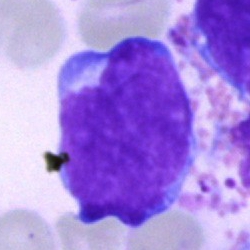
Q: Identify the cell.
A: A blast.